Cropped around one cell. Bone marrow smear
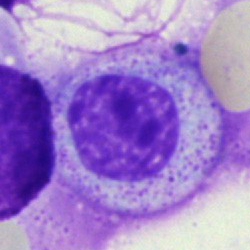Morphology consistent with a myelocyte.